Bone marrow aspirate smear
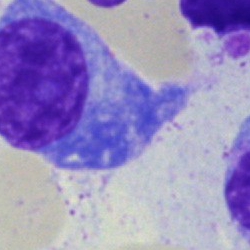 The cell is plasmacyte.